Bone marrow smear. Pappenheim-stained — 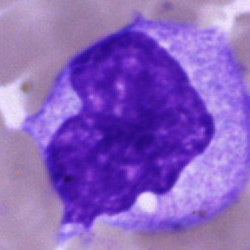 Cell: unidentifiable cell.